Bone marrow smear; image size 250×250 — 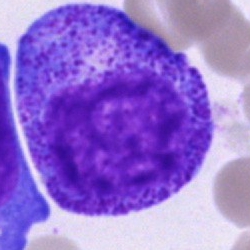

Morphology consistent with a progranulocyte.